Bone marrow aspirate smear
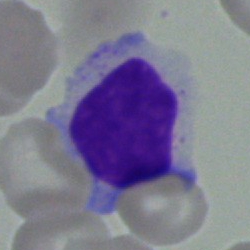 This is a lymphocyte.